Bone marrow aspirate smear
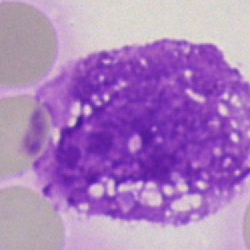 Q: What is shown here?
A: An artefact.